Bone marrow aspirate smear: 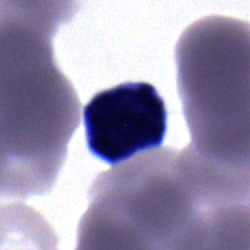Q: Identify the cell.
A: This is a lymphocyte.